Bone marrow aspirate smear. Field centered on one cell.
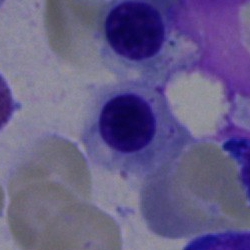

Q: Identify the cell.
A: This is a normoblast.